Bone marrow aspirate smear
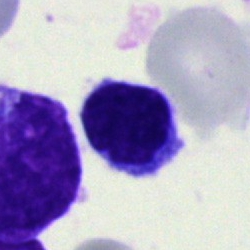

Classification: lymphocyte.